Cropped around one cell; 40× objective, oil immersion; bone marrow smear: 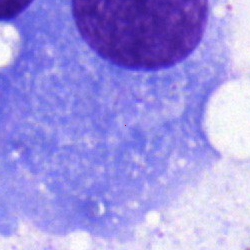
Showing a plasma cell.